Field centered on one cell. 250×250 px. Bone marrow aspirate smear.
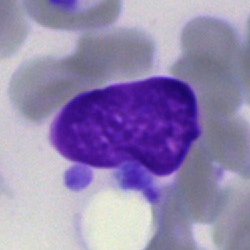
Specimen: bone marrow aspirate smear.
Cell type: artefact.